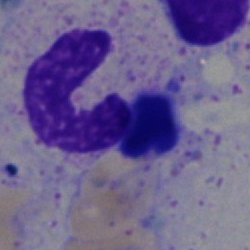
Showing a band neutrophil.